Bone marrow aspirate smear
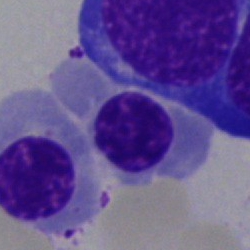
Cell at the center identified as a normoblast.